May-Grünwald-Giemsa/Pappenheim stain; bone marrow smear — 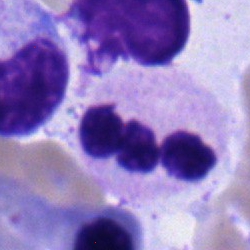
Cell — neutrophil (segmented).